Bone marrow smear:
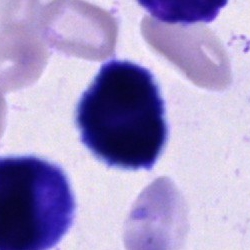

Showing an unidentifiable cell.